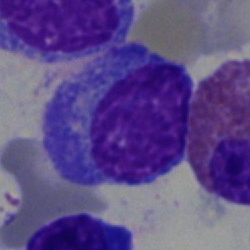{"cell_type": "plasma cell", "lineage": "lymphoid"}